Cropped around one cell. Bone marrow smear. Image size 250×250: 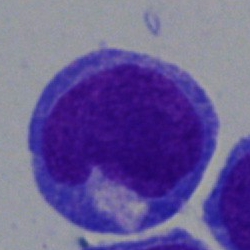

Q: What is the morphological classification of this cell?
A: It is a blast.